Bone marrow aspirate smear. 250×250 px
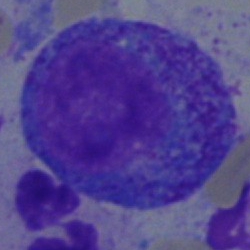
Q: What type of cell is this?
A: It is a promyelocyte.